Image size 250×250 · bone marrow smear · cell of interest centered in the field — 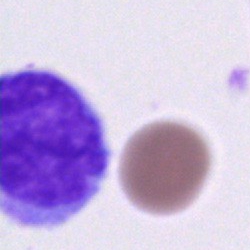Specimen: bone marrow smear.
Morphological class: unidentifiable cell.